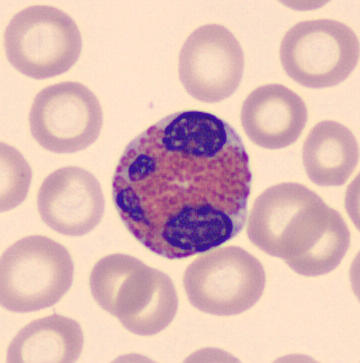Q: What is this?
A: An eosinophil.